Bone marrow smear — 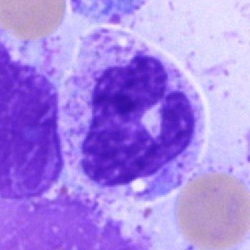 {"cell_type": "neutrophil (segmented)"}